Bone marrow smear; field centered on one cell:
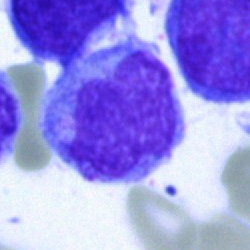

Morphological class: blast.